Bone marrow aspirate smear · brightfield, 40× oil-immersion objective — 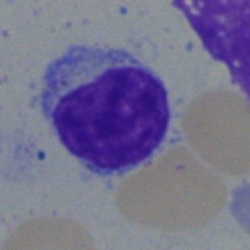 Specimen: bone marrow aspirate smear.
Classification: lymphocyte.